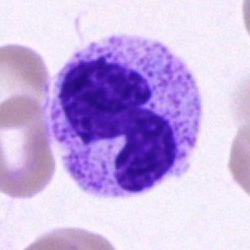
Impression → segmented neutrophil.